Bone marrow aspirate smear; cell of interest centered in the field; 40× objective, oil immersion
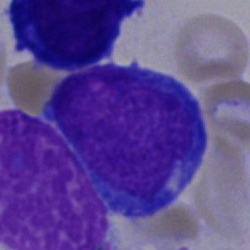 Morphology — blast.